250×250 px; bone marrow smear.
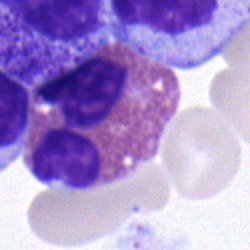Eosinophilic granulocyte.